Peripheral blood smear; brightfield, 100× oil-immersion objective:
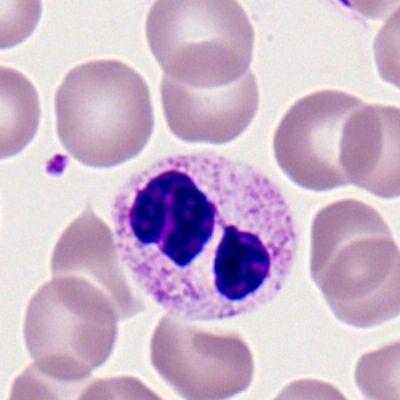 Q: What type of cell is this?
A: This is a neutrophil (segmented).